Bone marrow smear: 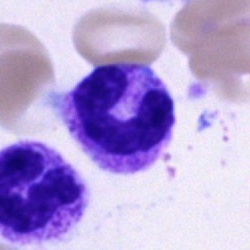 Specimen: bone marrow aspirate smear.
Cell: neutrophil (band).